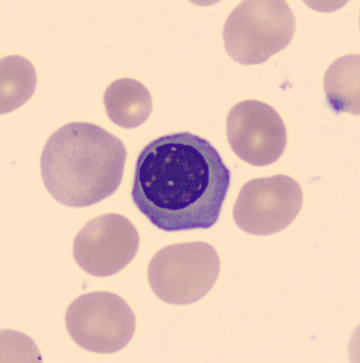

Q: What is this?
A: Normoblast. Acquisition: Peripheral blood film. Image size 360×363.